Peripheral blood film; Romanowsky-stained; 400×400 px — 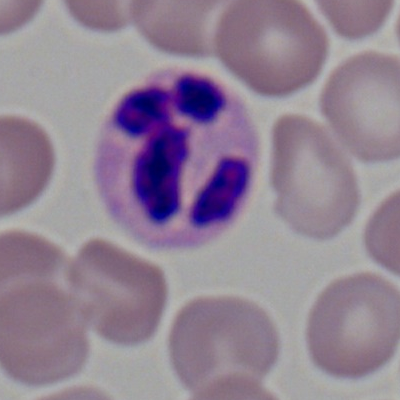Classification: polymorphonuclear neutrophil.